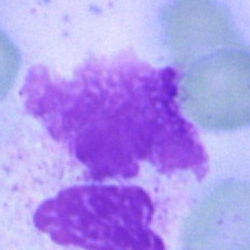

Classification = artifact.